Bone marrow smear · 40× objective, oil immersion — 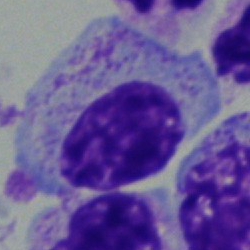Cell = myelocyte.